Bone marrow smear:
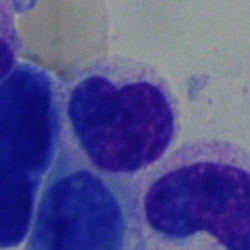 Showing a lymphocyte.